Bone marrow aspirate smear — 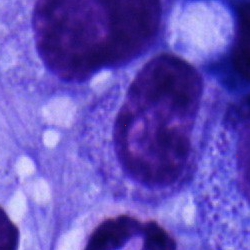

The cell shown is a myelocyte.